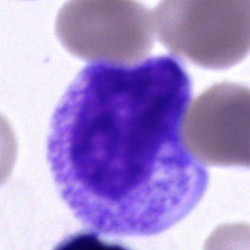
Q: Which cell type is shown here?
A: This is a progranulocyte.